Bone marrow aspirate smear. Brightfield, 40× oil-immersion objective. May-Grünwald-Giemsa stain.
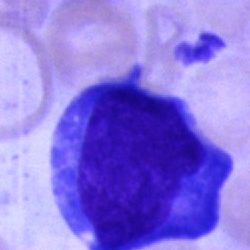
The cell shown is a blast.